Bone marrow aspirate smear.
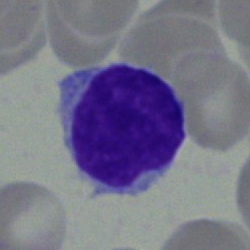
{"cell_type": "lymphocyte", "lineage": "lymphoid"}